Cropped around one cell. Bone marrow aspirate smear — 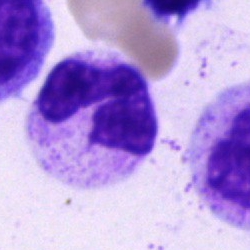Cell: polymorphonuclear neutrophil.